Bone marrow aspirate smear: 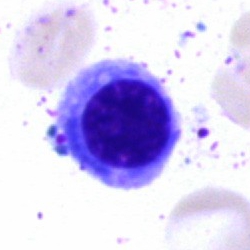
Impression — erythroblast.